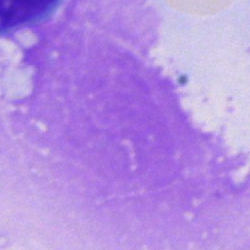

Q: What is shown here?
A: This is an artifact.